Bone marrow aspirate smear
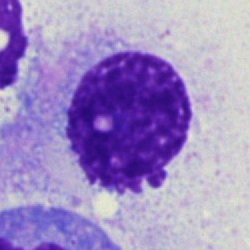
Impression → artifact.